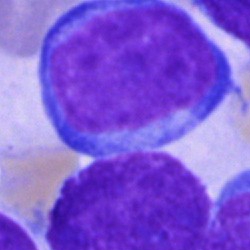 The cell shown is a blast.